Peripheral blood smear:
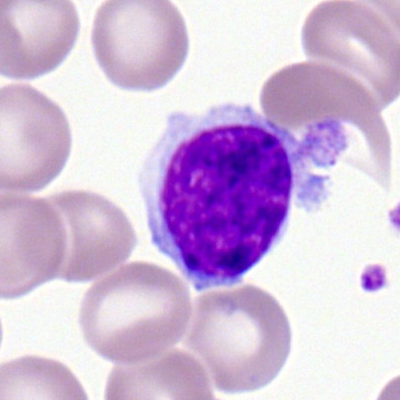

Morphological class — typical lymphocyte.